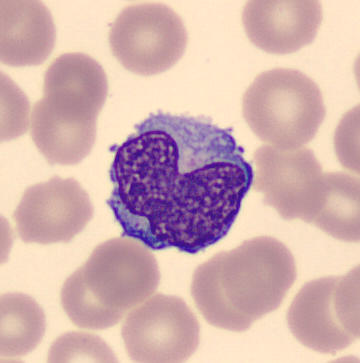 The classification is monocyte.

Acquisition: Peripheral blood film; MGG-stained; CellaVision DM96.